Peripheral blood film: 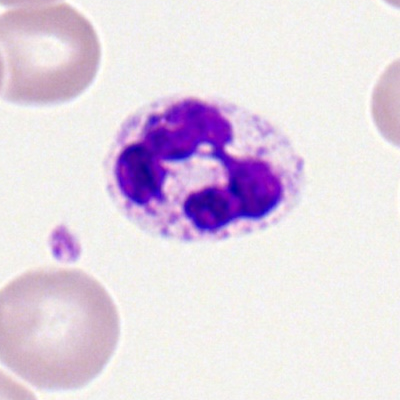Morphology — polymorphonuclear neutrophil.